Bone marrow aspirate smear
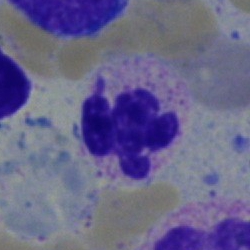
{"cell_type": "segmented neutrophil"}